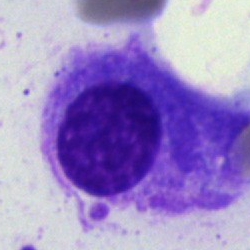 Q: What is shown here?
A: Plasma cell.